Brightfield, 40× oil-immersion objective. Bone marrow aspirate smear:
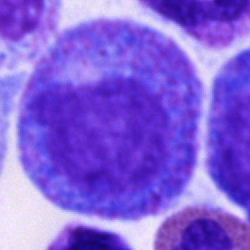
Morphology — progranulocyte.